Field centered on one cell · bone marrow smear · 250×250 px — 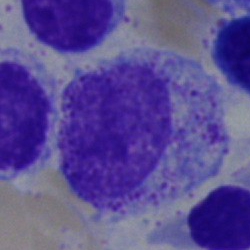

Morphology → myelocyte.